Bone marrow smear.
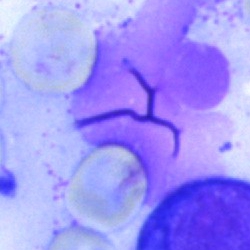
Cell type = artifact.